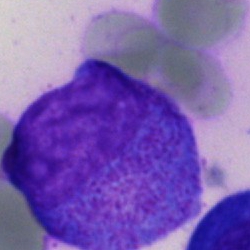
Specimen: bone marrow smear.
Classification: promyelocyte.
Lineage: myeloid.